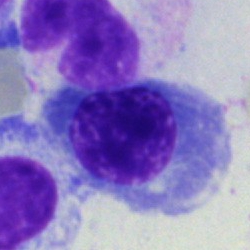 Classification — nucleated red blood cell.